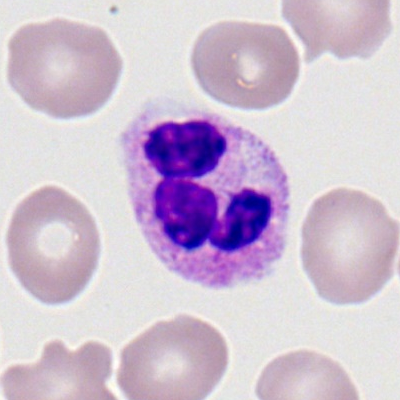 Cell type = polymorphonuclear neutrophil.